Bone marrow aspirate smear · May-Grünwald-Giemsa/Pappenheim stain: 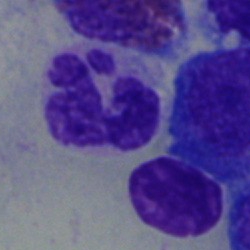

Neutrophil (segmented).